Bone marrow aspirate smear — 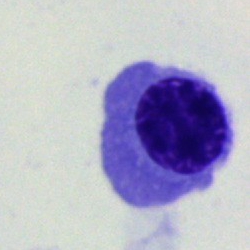A normoblast.